Bone marrow aspirate smear.
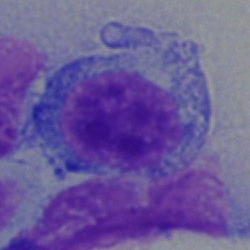
Q: What is the morphological classification of this cell?
A: A lymphocyte.